Bone marrow aspirate smear
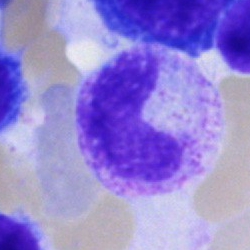

The morphological class is stab cell.